Bone marrow smear.
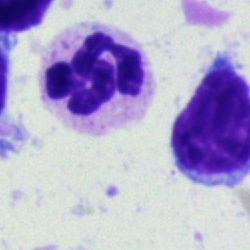 The morphological class is neutrophil (segmented).